Bone marrow smear. 250×250 px. May-Grünwald-Giemsa stain
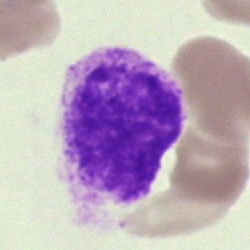Q: What is shown here?
A: Artifact.